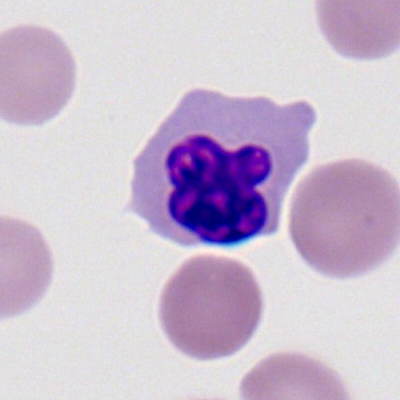 Nucleated red blood cell.